Image size 250×250; bone marrow aspirate smear.
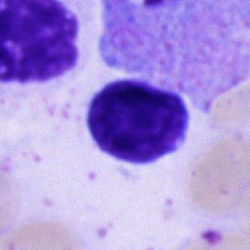Q: What is the morphological classification of this cell?
A: A lymphocyte.